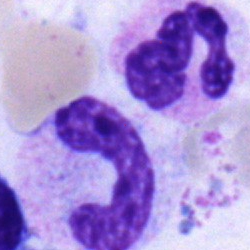 Morphological class: neutrophil (band).